Bone marrow smear — 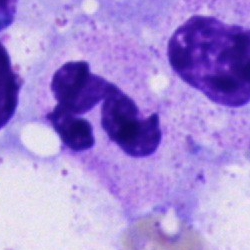 Cell: neutrophil (segmented).